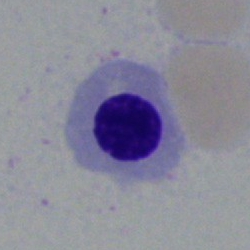
Impression — nucleated red cell.